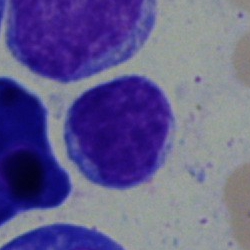
Classification = lymphocyte.